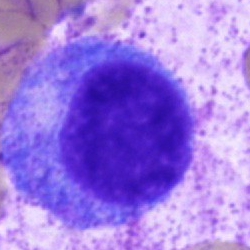
This is a progranulocyte.